Bone marrow smear; 250×250: 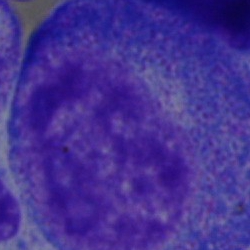 Impression — progranulocyte.